Bone marrow smear · MGG-stained:
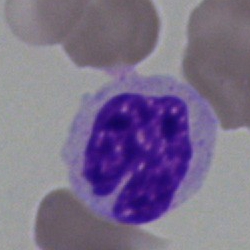
{"cell_type": "polymorphonuclear neutrophil"}